Bone marrow smear; May-Grünwald-Giemsa stain; 40× oil immersion — 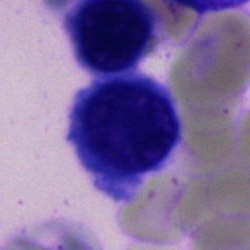

Specimen: bone marrow smear.
Cell type: nucleated red cell.